Bone marrow aspirate smear. Image size 250×250:
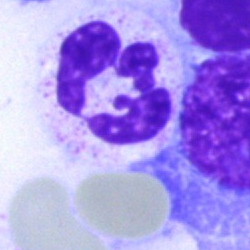 Morphology consistent with a segmented neutrophil.